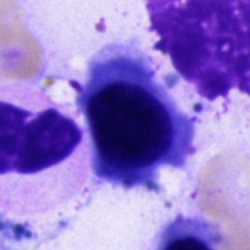 This is an erythroblast.